Bone marrow smear
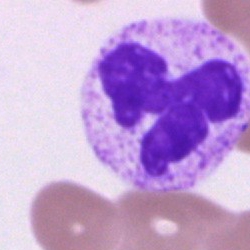The cell shown is a polymorphonuclear neutrophil.